Cell of interest centered in the field. May-Grünwald-Giemsa/Pappenheim stain. Bone marrow aspirate smear:
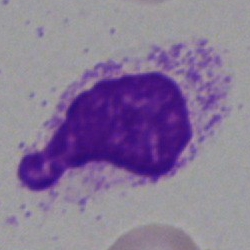
Q: What is shown here?
A: This is an artefact.